Bone marrow aspirate smear. May-Grünwald-Giemsa/Pappenheim stain — 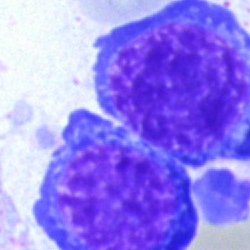Q: What is shown here?
A: This is a normoblast.